Bone marrow aspirate smear
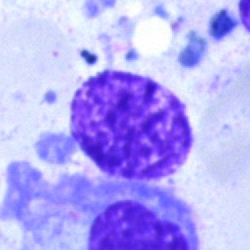
Classification — artefact.